Peripheral blood smear
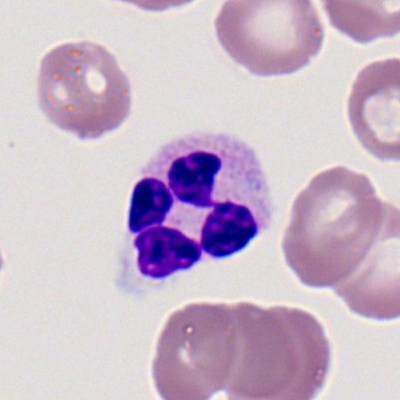 Morphological class = neutrophil (segmented).